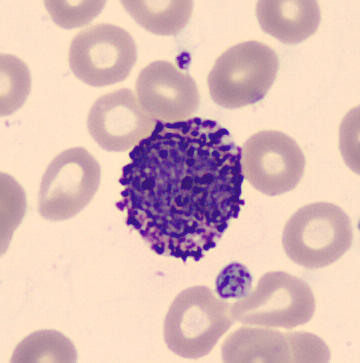
Image: Peripheral blood smear. Single-cell crop.

The cell is basophilic granulocyte.